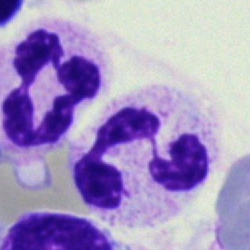 Cell: segmented neutrophil.